Bone marrow aspirate smear
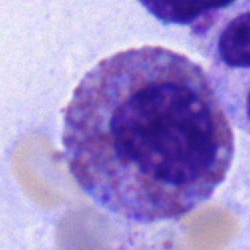

Q: Which cell type is shown here?
A: It is an eosinophilic granulocyte.